40× oil immersion; bone marrow aspirate smear; MGG-stained: 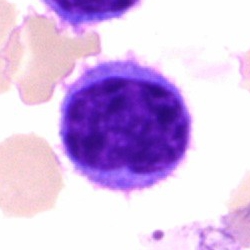

Lymphocyte.